Cell of interest centered in the field. Bone marrow aspirate smear. 250 by 250 pixels — 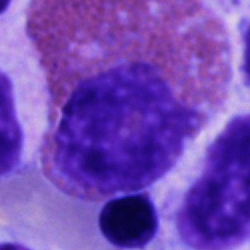 Eosinophil.